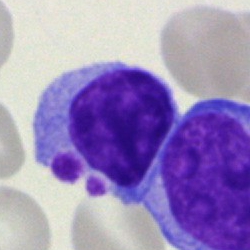

The cell shown is a lymphocyte.